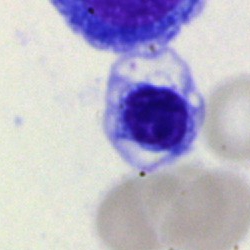
Bone marrow smear showing a nucleated red cell.